Peripheral blood film. M8 digital microscope (Precipoint), 100× oil immersion: 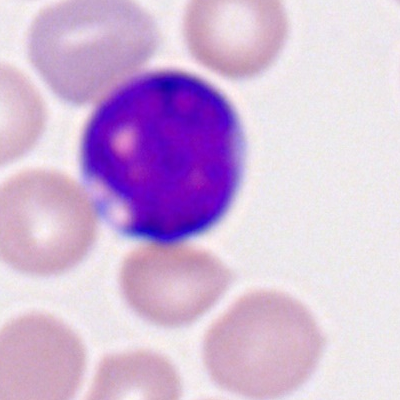 The cell type is myeloblast.